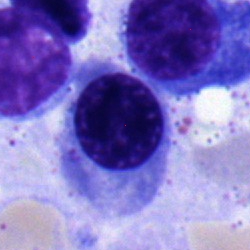

Morphological class — normoblast.